Field centered on one cell; bone marrow aspirate smear: 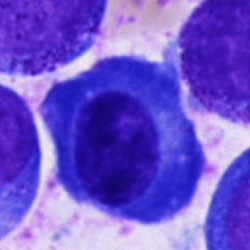 Plasmacyte.